Bone marrow smear
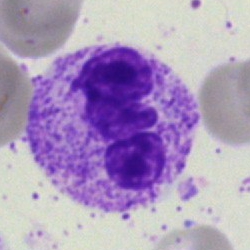
Morphology — neutrophil (segmented).